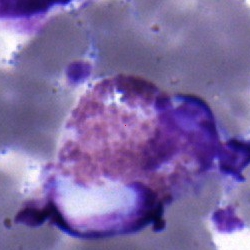
Q: What type of cell is this?
A: An eosinophilic granulocyte.